Bone marrow smear: 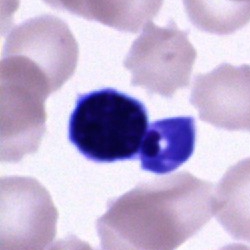

Morphological class: unidentifiable cell.